Bone marrow smear · 250 by 250 pixels.
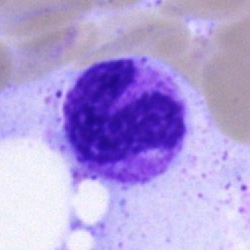

A neutrophil (band).